Bone marrow smear: 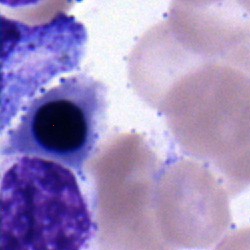Specimen: bone marrow aspirate smear.
Cell type: nucleated red blood cell.
Lineage: erythroid.